Pappenheim-stained. Bone marrow smear:
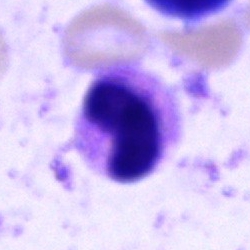Morphology consistent with a band neutrophil.